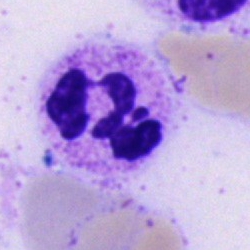 Q: What is the morphological classification of this cell?
A: It is a neutrophil (segmented).